MGG-stained. Cell of interest centered in the field. Bone marrow aspirate smear.
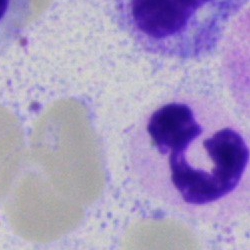

A segmented neutrophil.